Bone marrow aspirate smear: 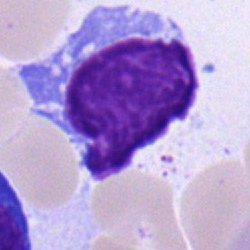

Specimen: bone marrow smear.
Cell: lymphocyte.